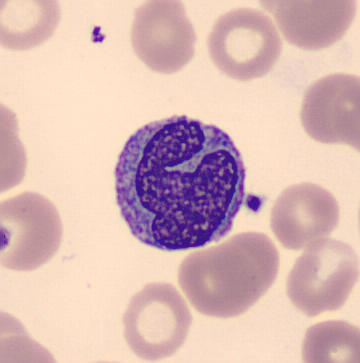Peripheral blood film. Cell of interest centered in the field.
Q: What is this?
A: This is a monocyte.